Peripheral blood film. Cropped around one cell:
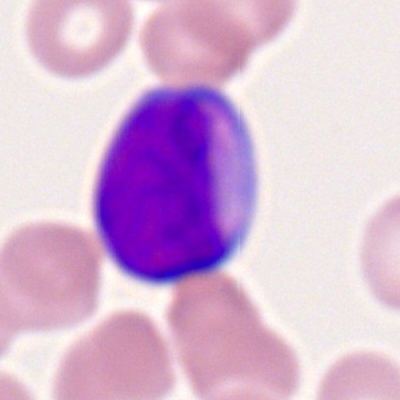

Cell at the center identified as a myeloblast.